Bone marrow smear; cell of interest centered in the field
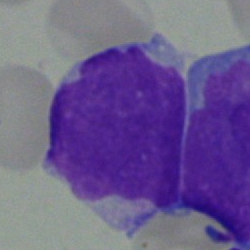Morphology consistent with a blast.